Bone marrow aspirate smear — 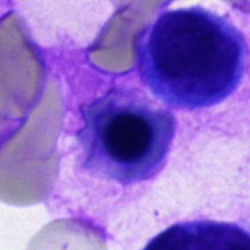 Morphology → artefact.